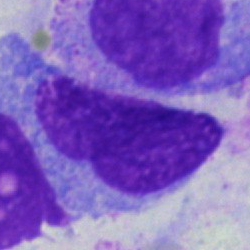{"cell_type": "artefact"}